Bone marrow smear
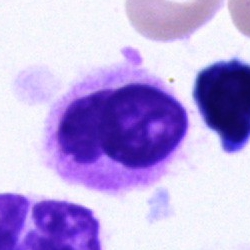

Cell: neutrophil (segmented).